Bone marrow aspirate smear:
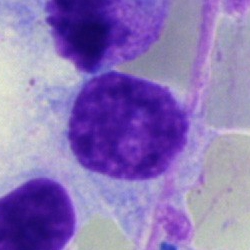Specimen: bone marrow aspirate smear.
Classification: artifact.